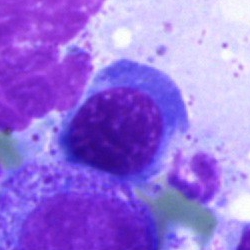 {"cell_type": "nucleated red cell", "lineage": "erythroid"}